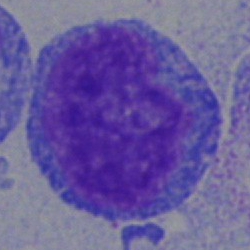

Q: What cell is this?
A: It is a blast.